Single-cell crop · bone marrow aspirate smear
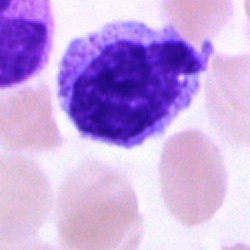Cell = segmented neutrophil.